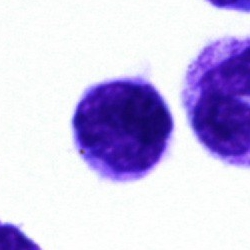 Q: Identify the cell.
A: A lymphocyte.